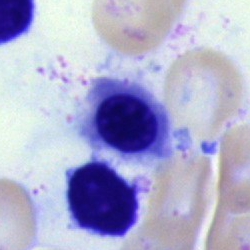 Classification: erythroblast.